Bone marrow smear:
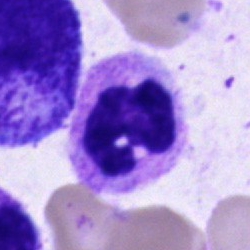Segmented neutrophil.